Cropped around one cell · bone marrow aspirate smear · brightfield microscopy, 40× oil immersion — 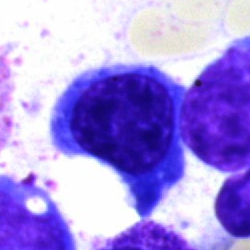
Morphological class — nucleated red cell.